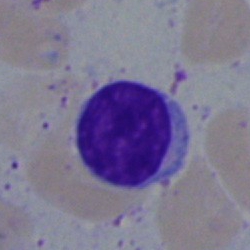

Specimen: bone marrow aspirate smear.
Morphological class: lymphocyte.
Lineage: lymphoid.